Bone marrow smear — 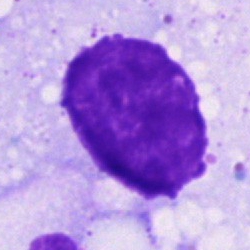{"cell_type": "artefact"}